Bone marrow aspirate smear: 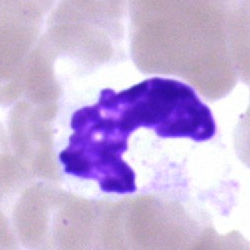 Morphology consistent with a neutrophil (segmented).